Bone marrow smear: 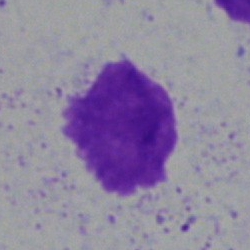
Q: What is shown here?
A: It is an artefact.